Bone marrow aspirate smear
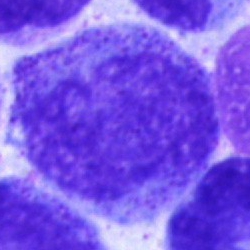Morphological class — myelocyte.